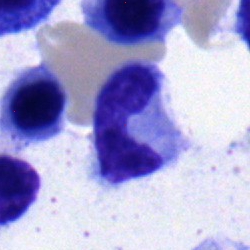Showing a band neutrophil.